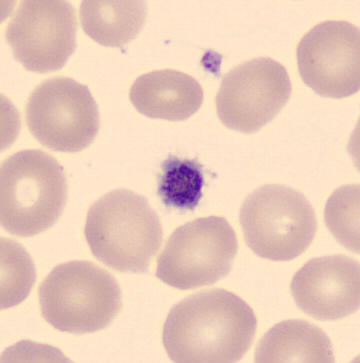

Acquisition: Peripheral blood film.
Morphology → thrombocyte.